Bone marrow aspirate smear
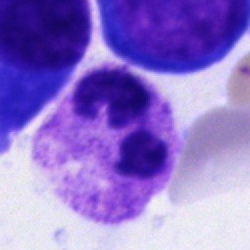

This is a polymorphonuclear neutrophil.